Bone marrow smear
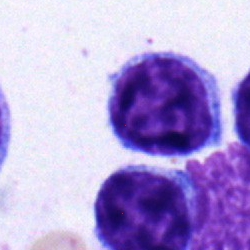The cell shown is a lymphocyte.